Bone marrow smear:
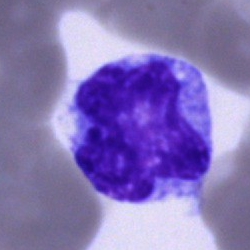
Q: Which cell type is shown here?
A: It is a monocyte.